Bone marrow smear:
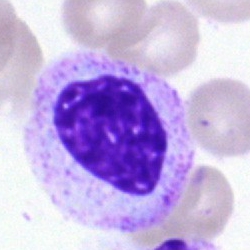{"cell_type": "myelocyte", "lineage": "myeloid"}